Bone marrow aspirate smear.
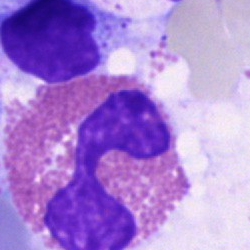

The cell shown is an eosinophil.